Bone marrow smear.
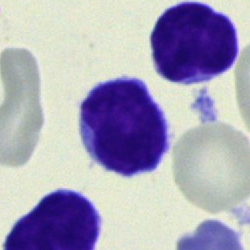 {"cell_type": "lymphocyte", "lineage": "lymphoid"}